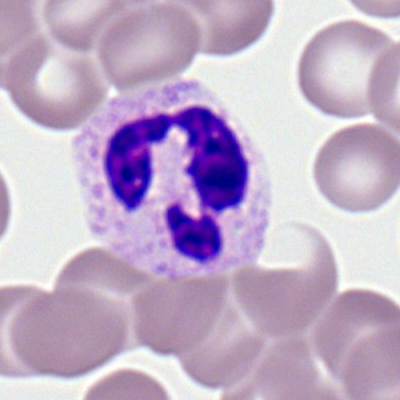 Impression → polymorphonuclear neutrophil.